Romanowsky stain. Peripheral blood film. Single-cell crop
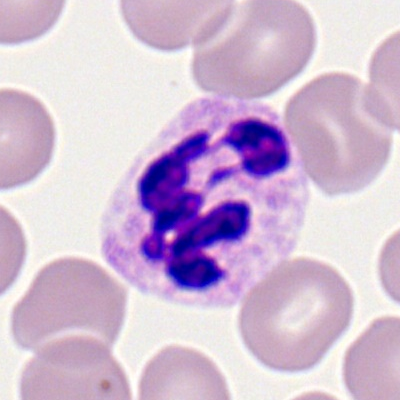 Specimen: peripheral blood film.
Classification: segmented neutrophil.